Bone marrow aspirate smear.
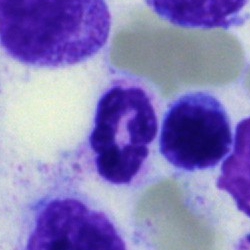

The cell shown is a polymorphonuclear neutrophil.